May-Grünwald-Giemsa stain. Bone marrow smear. Single-cell crop — 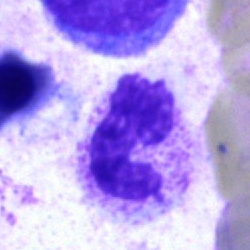
Morphological class = segmented neutrophil.